360×363 px; peripheral blood smear.
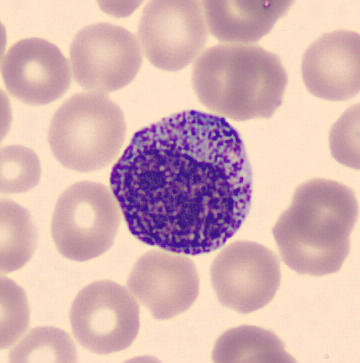Morphology — promyelocyte.